Bone marrow aspirate smear:
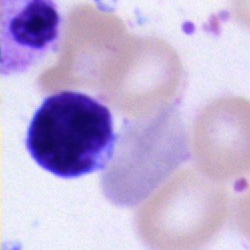 Morphological class = lymphocyte.